Bone marrow aspirate smear:
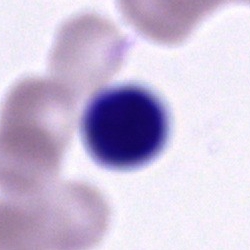
The cell type is unidentifiable cell.